Bone marrow aspirate smear.
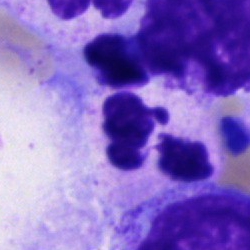
Morphological class = neutrophil (segmented).